Bone marrow smear.
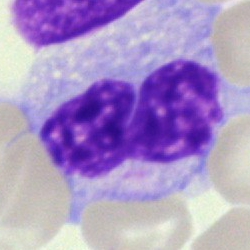
This is a monocyte.